Bone marrow aspirate smear — 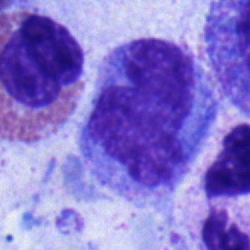

Monocyte.